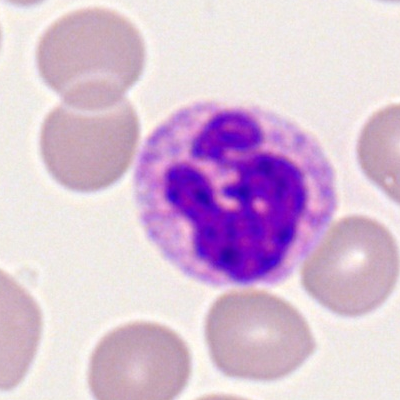
Q: Which cell type is shown here?
A: A basophilic granulocyte.